Bone marrow smear.
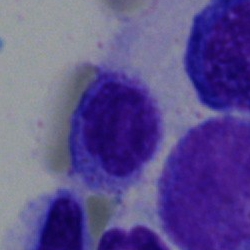

Q: What is shown here?
A: This is a lymphocyte.